Single-cell crop · 250×250 · bone marrow aspirate smear:
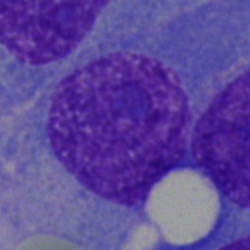 Q: Which cell type is shown here?
A: It is a plasma cell.